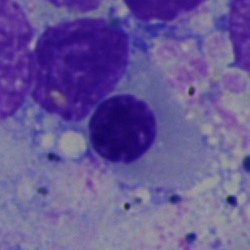Morphological class — erythroblast.